250 by 250 pixels. Field centered on one cell. Bone marrow aspirate smear:
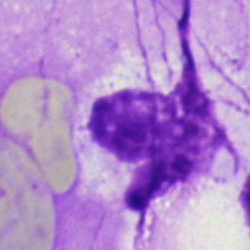

Morphology — artifact.